Bone marrow smear: 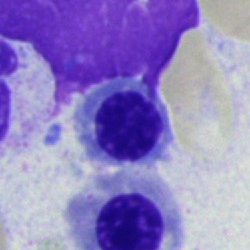
This is a nucleated red blood cell.